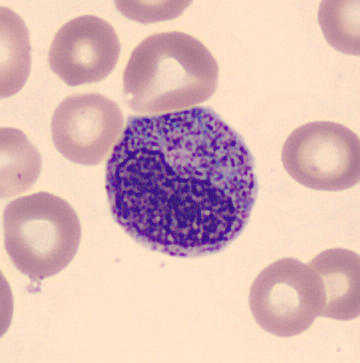 Morphology → myelocyte. Preparation: Peripheral blood film.